Bone marrow aspirate smear
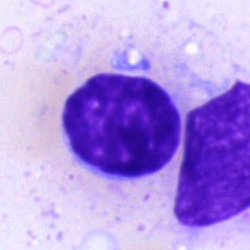
The cell is artefact.